Bone marrow smear.
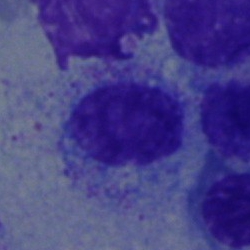 Showing a myelocyte.